Bone marrow smear — 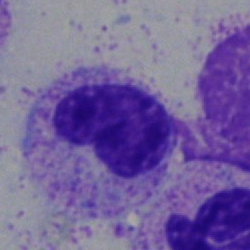 Cell type — metamyelocyte.